Peripheral blood film.
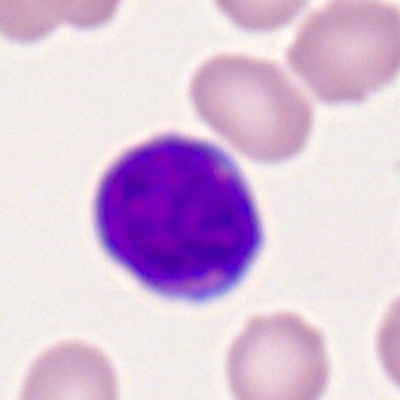

Lymphocyte.